Bone marrow smear. MGG-stained. 40× objective, oil immersion — 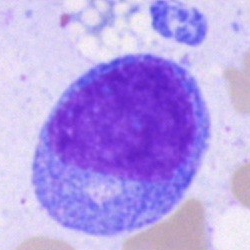Promyelocyte.